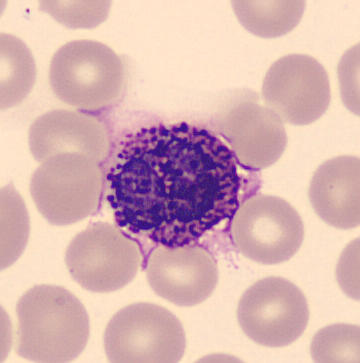Peripheral blood smear · CellaVision DM96 digital cell image.

This is a basophilic granulocyte.